Bone marrow aspirate smear · image size 250×250 · Pappenheim-stained.
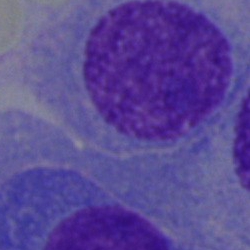
Morphology — plasmacyte.